Peripheral blood smear · Romanowsky-stained.
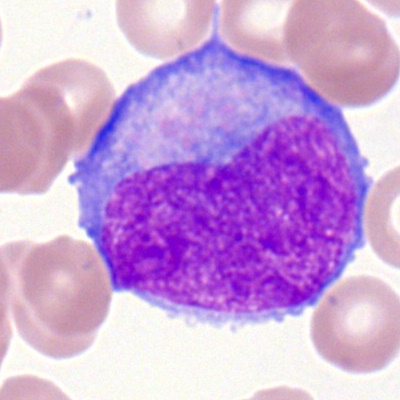The classification is myeloid blast.